Bone marrow aspirate smear:
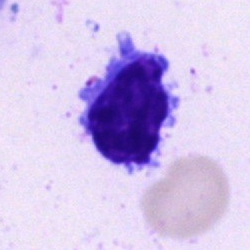{"cell_type": "lymphocyte", "lineage": "lymphoid"}